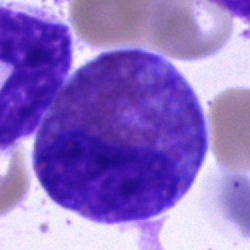 Specimen: bone marrow smear.
Classification: eosinophil.
Lineage: myeloid.